Bone marrow smear:
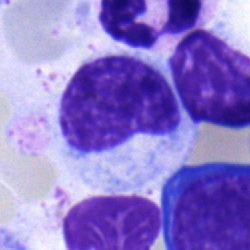
Cell — metamyelocyte.